Bone marrow aspirate smear
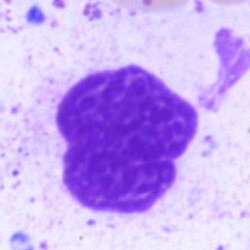Cell at the center identified as an artifact.